Bone marrow smear: 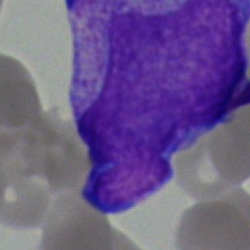
{"cell_type": "blast"}